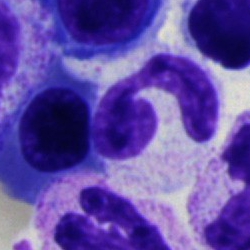Bone marrow aspirate smear, cell at the center — neutrophil (segmented).